Peripheral blood film — 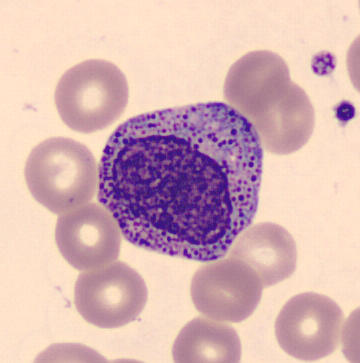
Q: What is this?
A: This is a myelocyte.